Bone marrow smear:
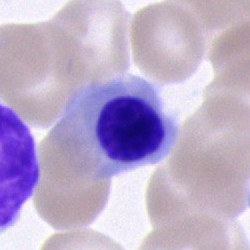
Morphology → erythroblast.